Bone marrow smear; 250×250:
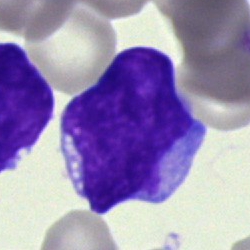

The cell is blast.